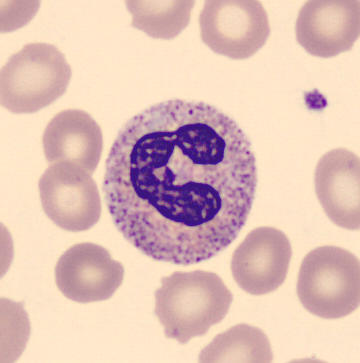 The morphological class is neutrophil (segmented). Cropped around one cell · peripheral blood smear.